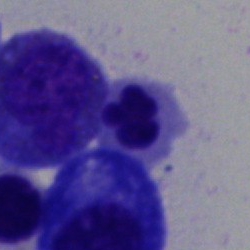Classification = erythroblast.